Bone marrow smear
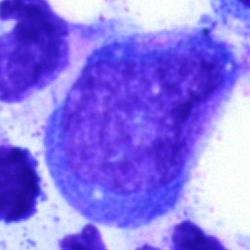
Specimen: bone marrow smear.
Classification: promyelocyte.